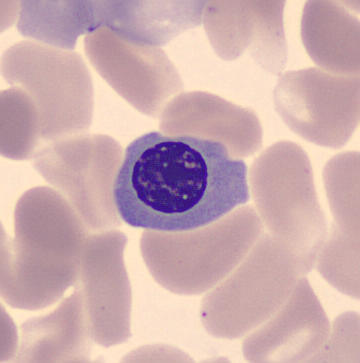Peripheral blood film. Morphology — nucleated red cell.